Bone marrow aspirate smear. Cropped around one cell:
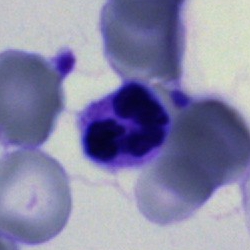
A polymorphonuclear neutrophil.